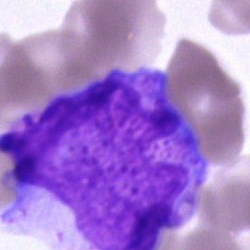Bone marrow aspirate smear, cell at the center — blast cell.